Bone marrow smear. Field centered on one cell. 250×250 px: 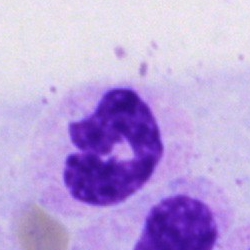 Morphology consistent with a polymorphonuclear neutrophil.